Bone marrow smear — 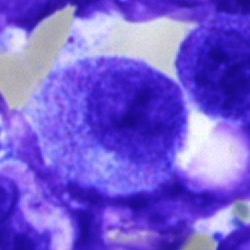

Q: What is shown here?
A: A myelocyte.